Pappenheim-stained. Bone marrow aspirate smear — 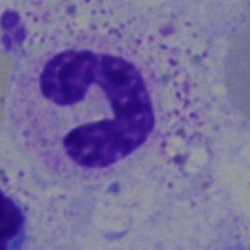Classification = polymorphonuclear neutrophil.